Bone marrow smear.
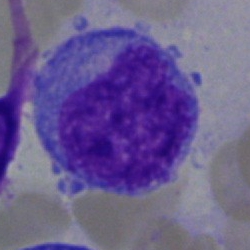

A progranulocyte.